Bone marrow smear. Brightfield, 40× oil-immersion objective: 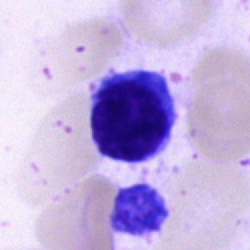A lymphocyte.